Image size 250×250 · bone marrow aspirate smear
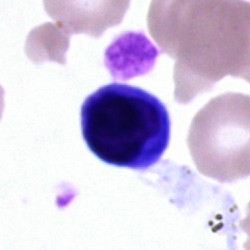 {"cell_type": "lymphocyte", "lineage": "lymphoid"}